May-Grünwald-Giemsa/Pappenheim stain · bone marrow aspirate smear.
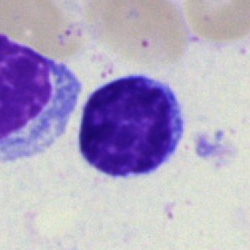
Cell — lymphocyte.